Peripheral blood smear. Romanowsky-type stain:
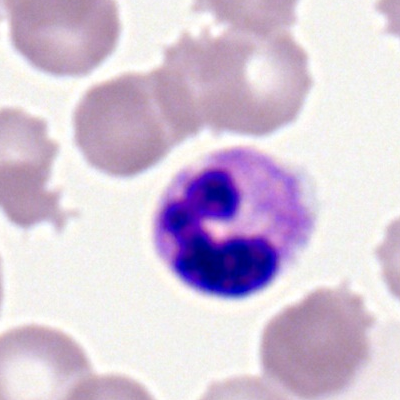A segmented neutrophil.